Romanowsky-type stain · peripheral blood film · brightfield, 100× oil-immersion objective — 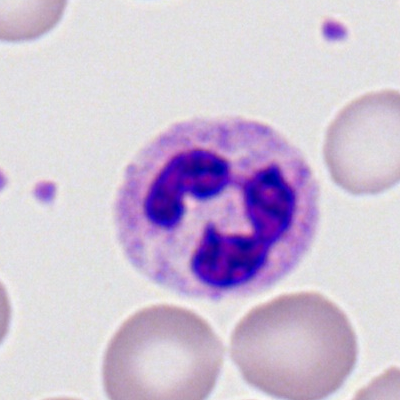
Morphology consistent with a segmented neutrophil.